40× objective, oil immersion. Bone marrow smear: 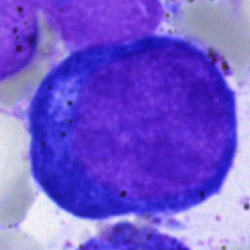
Q: Identify the cell.
A: A proerythroblast.